Bone marrow aspirate smear · cropped around one cell
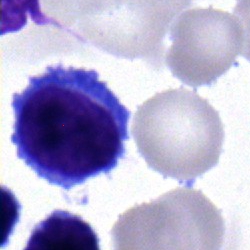

Morphological class = lymphocyte.